Peripheral blood smear; M8 digital microscope (Precipoint), 100× oil immersion: 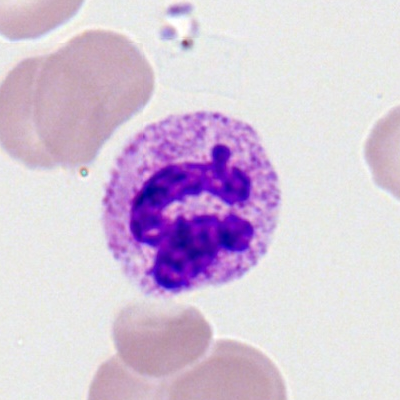

Q: What is shown here?
A: This is a neutrophil (segmented).